Bone marrow aspirate smear · image size 250×250 · May-Grünwald-Giemsa stain
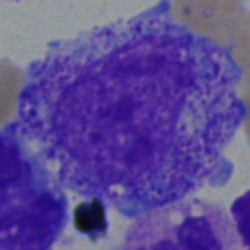
Morphology consistent with a promyelocyte.